Peripheral blood smear · brightfield, 100× oil-immersion objective: 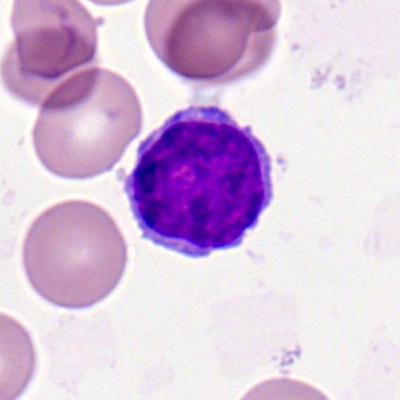

Impression — typical lymphocyte.